Bone marrow aspirate smear.
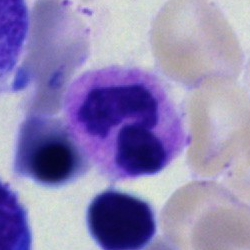 This is a segmented neutrophil.